250 by 250 pixels · bone marrow aspirate smear: 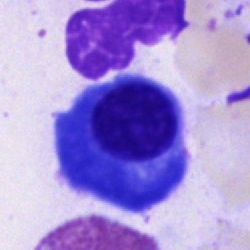Morphology → plasma cell.